Bone marrow smear; MGG-stained:
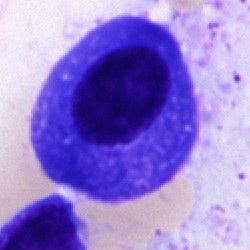Q: Which cell type is shown here?
A: It is a plasma cell.